Bone marrow aspirate smear.
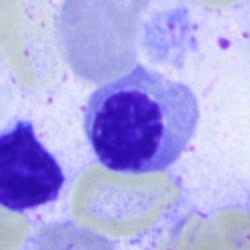

Showing an erythroblast.